Bone marrow aspirate smear. Pappenheim-stained. Field centered on one cell — 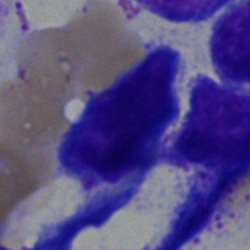Impression → artefact.